400 by 400 pixels; peripheral blood film; Romanowsky-type stain:
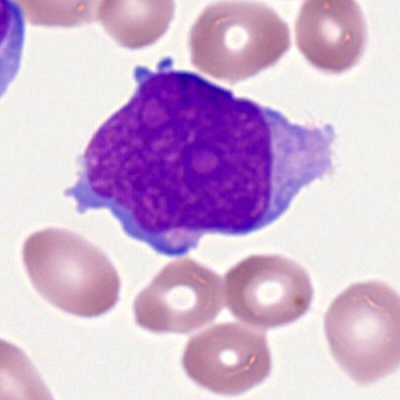Impression — myeloblast.